Bone marrow aspirate smear:
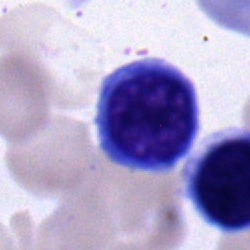

Morphological class: nucleated red cell.